Image size 250×250 · bone marrow smear · May-Grünwald-Giemsa/Pappenheim stain.
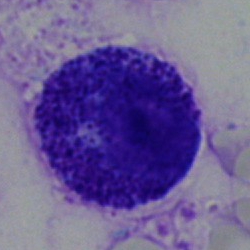
A progranulocyte.